Bone marrow aspirate smear
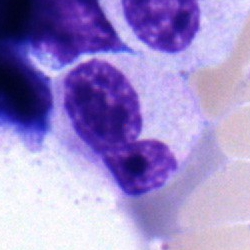
Morphology consistent with a stab cell.